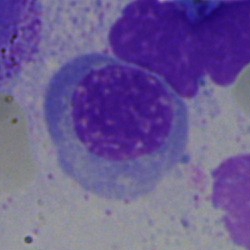

Classification: nucleated red blood cell.